Cropped around one cell. MGG-stained. Bone marrow smear: 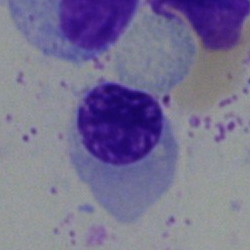Morphology consistent with a nucleated red blood cell.